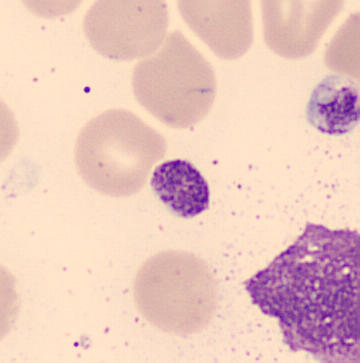Q: What is shown here?
A: A platelet.